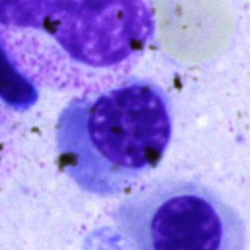Cell type = normoblast.